Image size 250×250 · bone marrow smear
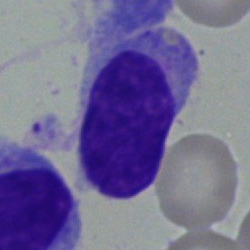
Q: What is the morphological classification of this cell?
A: Monocyte.